Bone marrow smear: 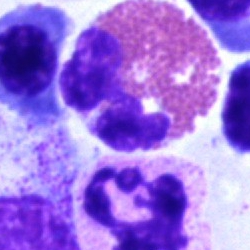

Q: What is the morphological classification of this cell?
A: An eosinophil.